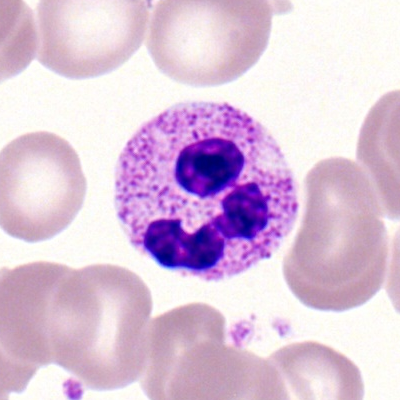Peripheral blood film, cell at the center — segmented neutrophil.